Bone marrow aspirate smear; Pappenheim-stained.
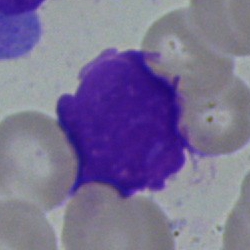
{"cell_type": "artifact"}